Bone marrow smear; 250×250 px — 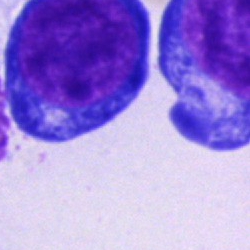
Morphology consistent with a pronormoblast.